Bone marrow smear; 40× objective, oil immersion: 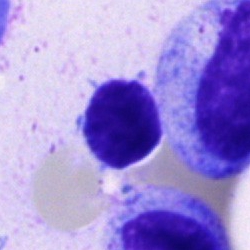
Cell — lymphocyte.